Bone marrow smear: 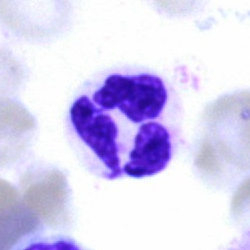Morphology consistent with a segmented neutrophil.